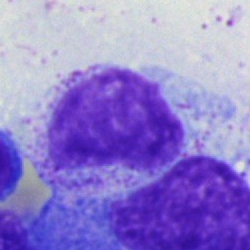Morphological class = myelocyte.